Field centered on one cell; bone marrow smear:
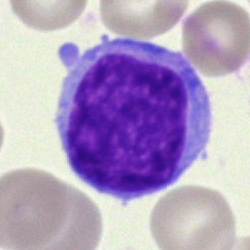Blast.